Bone marrow smear.
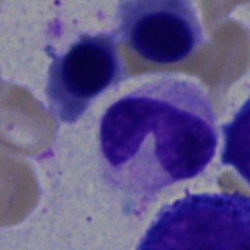 Showing a band-form neutrophil.